Bone marrow aspirate smear · field centered on one cell · image size 250×250:
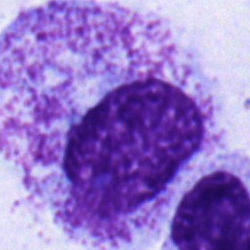Showing a myelocyte.